Bone marrow aspirate smear · image size 250×250.
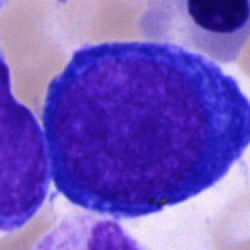

Morphology consistent with a pronormoblast.